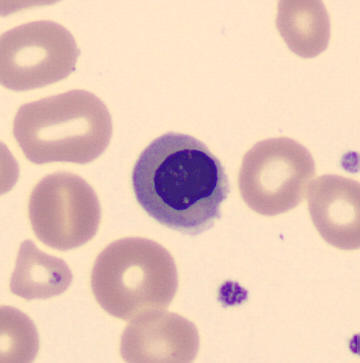Acquisition: Peripheral blood smear.

Impression — nucleated red cell.